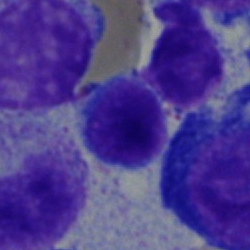

Single-cell crop from a bone marrow smear: lymphocyte.